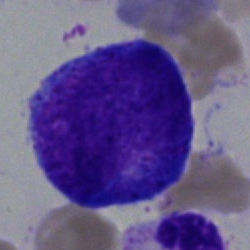Specimen: bone marrow smear.
Morphological class: progranulocyte.
Lineage: myeloid.